Bone marrow smear · cropped around one cell — 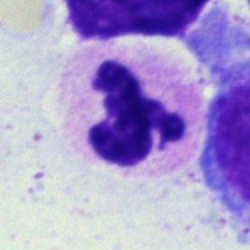A polymorphonuclear neutrophil.